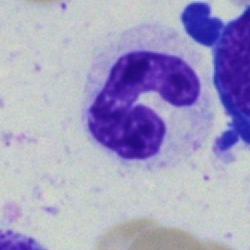 The cell type is neutrophil (segmented).